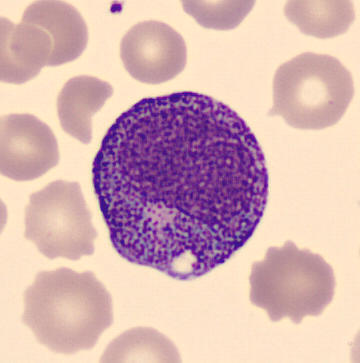Classification: progranulocyte. Peripheral blood film.